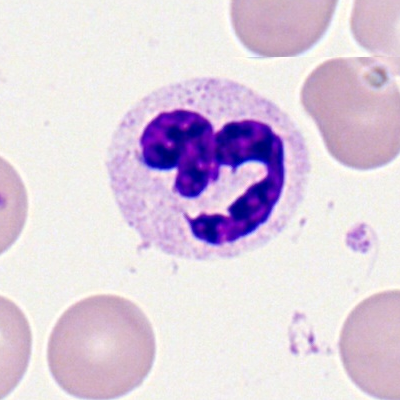
Impression — segmented neutrophil.